Image size 250×250. Bone marrow smear. Brightfield, 40× oil-immersion objective: 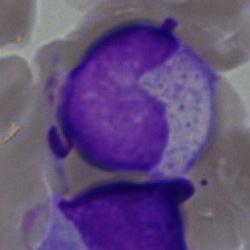
Q: Identify the cell.
A: This is a stab cell.